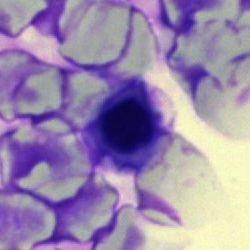Specimen: bone marrow aspirate smear.
Morphological class: nucleated red cell.